Bone marrow smear
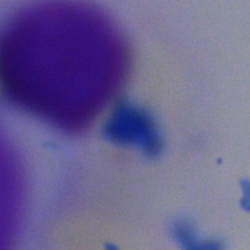

Morphology → artifact.